250 by 250 pixels. Bone marrow aspirate smear. Pappenheim-stained: 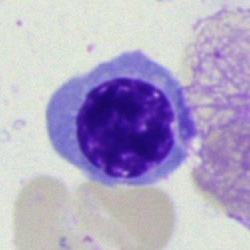 The cell type is erythroblast.